Bone marrow smear · 40× oil immersion.
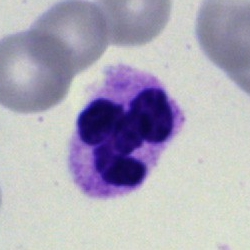

The cell shown is a polymorphonuclear neutrophil.